Image size 250×250; bone marrow smear.
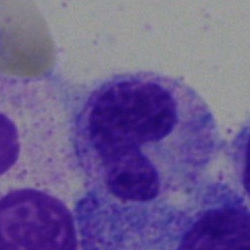
Morphology — stab cell.